Bone marrow smear; Pappenheim-stained — 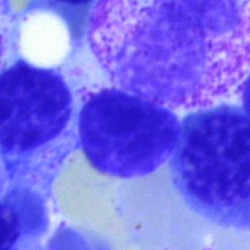Specimen: bone marrow smear.
Cell: artifact.